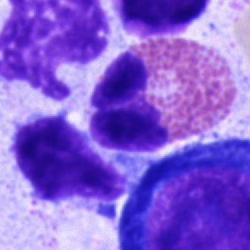 Specimen: bone marrow smear.
Cell type: eosinophilic granulocyte.
Lineage: myeloid.